May-Grünwald-Giemsa/Pappenheim stain · bone marrow smear · brightfield microscopy, 40× oil immersion:
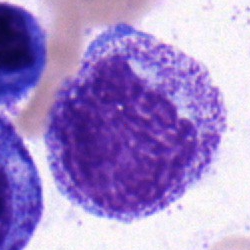Morphological class — myelocyte.